Cell of interest centered in the field. Bone marrow aspirate smear. May-Grünwald-Giemsa/Pappenheim stain.
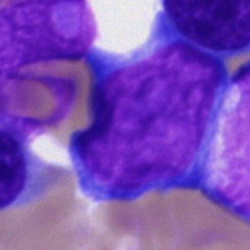 Blast cell.